Bone marrow aspirate smear: 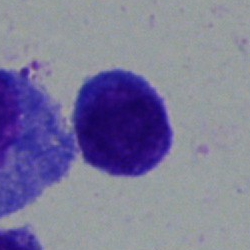 Cell type: lymphocyte.